Bone marrow aspirate smear · 250 by 250 pixels — 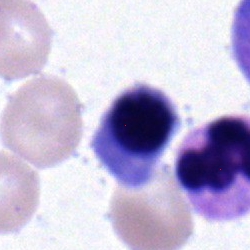
{"cell_type": "nucleated red blood cell", "lineage": "erythroid"}